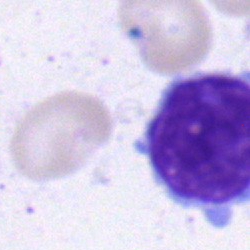{"cell_type": "lymphocyte"}